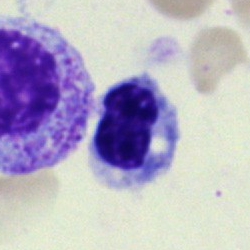
{"cell_type": "nucleated red blood cell", "lineage": "erythroid"}